Bone marrow aspirate smear
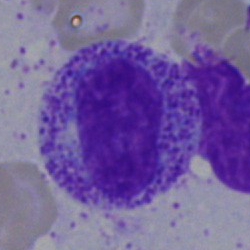Morphology consistent with a myelocyte.